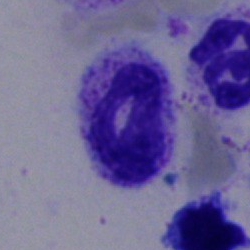Morphology → polymorphonuclear neutrophil.